Bone marrow smear
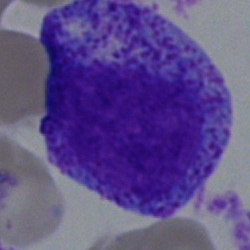
Morphology consistent with a progranulocyte.